250 by 250 pixels; bone marrow aspirate smear — 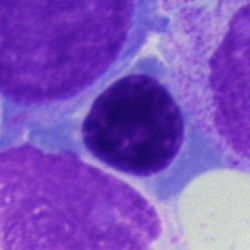 A nucleated red cell.